Bone marrow smear
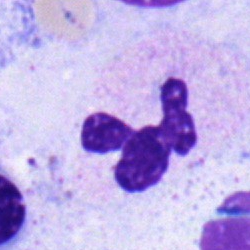 Q: What type of cell is this?
A: This is a segmented neutrophil.